Cropped around one cell. Bone marrow smear. Image size 250×250.
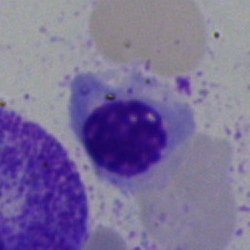 This is a normoblast.